Bone marrow smear · single-cell crop
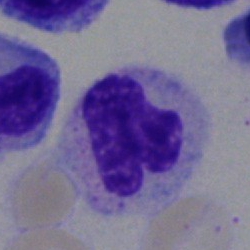Segmented neutrophil.